Bone marrow smear — 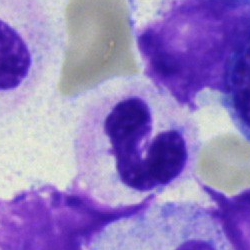
Q: What is shown here?
A: Segmented neutrophil.